Bone marrow aspirate smear. MGG-stained.
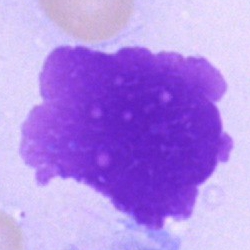 Artifact.